Bone marrow aspirate smear; 250 by 250 pixels — 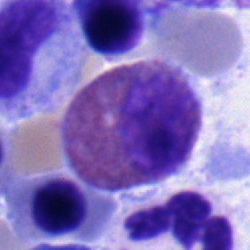Classification — eosinophil.